Bone marrow smear: 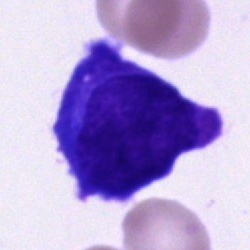Cell type: blast cell.